Peripheral blood smear · 400 by 400 pixels
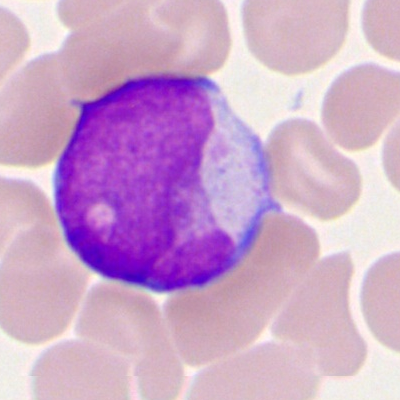A myeloid blast.